Bone marrow smear.
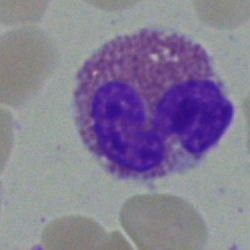 Eosinophilic granulocyte.